Bone marrow smear: 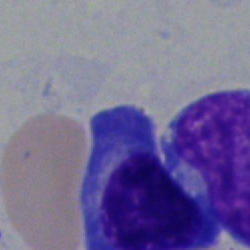
The classification is plasmacyte.